Bone marrow aspirate smear · 250×250 px:
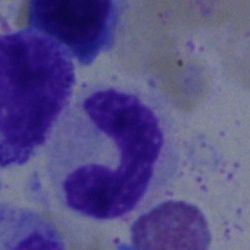 Showing a neutrophil (segmented).